250 by 250 pixels. Field centered on one cell. Bone marrow aspirate smear.
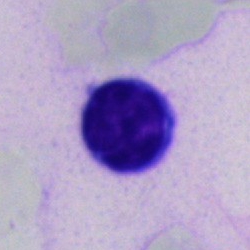
This is a lymphocyte.